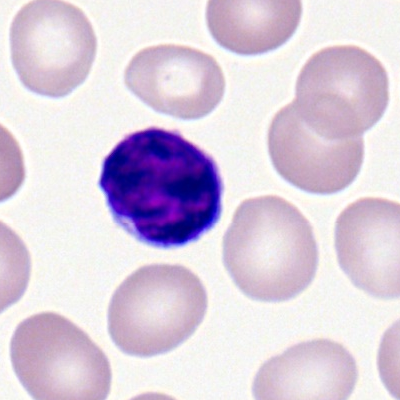
The cell shown is a typical lymphocyte.